Bone marrow smear. MGG-stained: 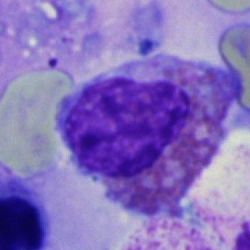

Morphology consistent with an eosinophil.